Bone marrow smear
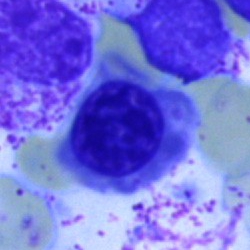Showing an erythroblast.